Bone marrow aspirate smear — 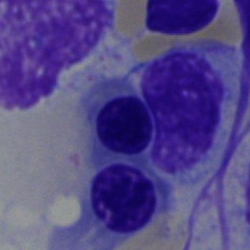
Classification: normoblast.